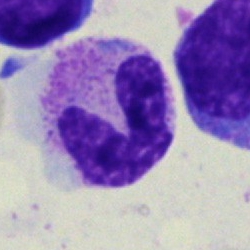 Q: What type of cell is this?
A: It is a band-form neutrophil.